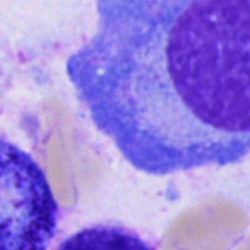This is a plasma cell.